Bone marrow smear — 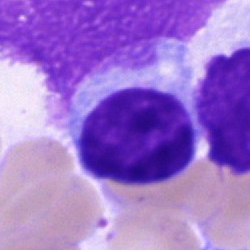

{"cell_type": "lymphocyte"}